Bone marrow aspirate smear. May-Grünwald-Giemsa stain
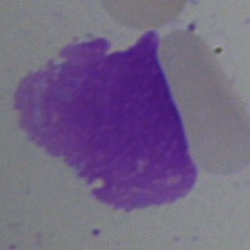

Cell = artifact.